Bone marrow smear.
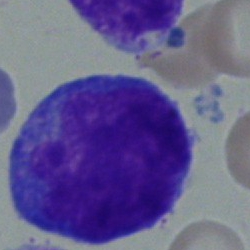 This is a blast.